Bone marrow smear — 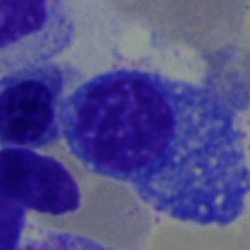

Q: What is the morphological classification of this cell?
A: Plasma cell.